250×250; bone marrow aspirate smear; 40× objective, oil immersion.
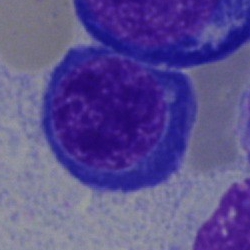Morphology consistent with a nucleated red cell.